250×250 px · bone marrow aspirate smear — 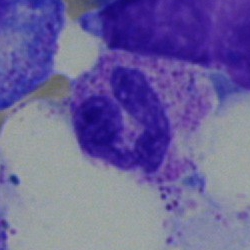
Morphology consistent with a polymorphonuclear neutrophil.